Peripheral blood smear: 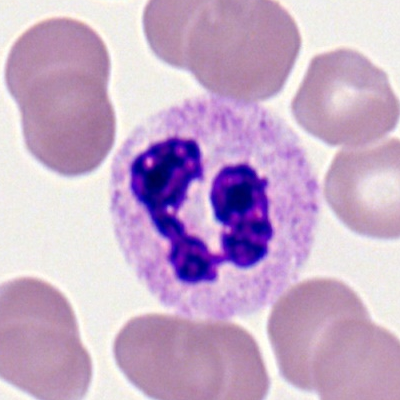

Morphology → polymorphonuclear neutrophil.